Bone marrow smear — 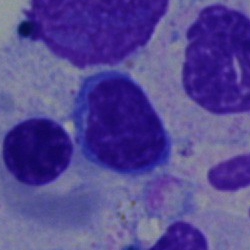 The cell shown is a lymphocyte.